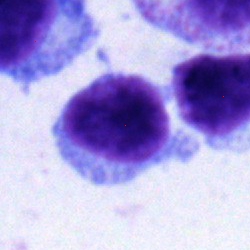
Lymphocyte.